May-Grünwald-Giemsa stain; 40× oil immersion; bone marrow aspirate smear — 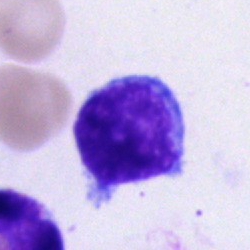 Specimen: bone marrow smear.
Cell: lymphocyte.